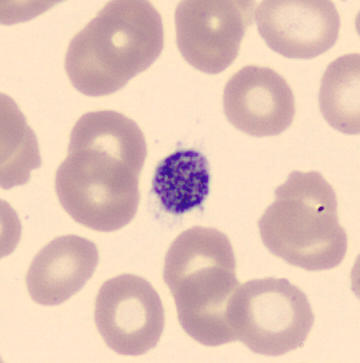

Image: Imaged on a CellaVision DM96 analyser; peripheral blood smear; image size 360×363.

Showing a platelet.